Bone marrow aspirate smear — 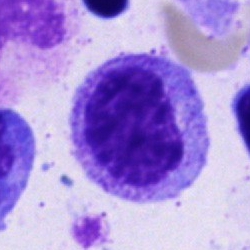 The cell shown is a promyelocyte.